Bone marrow aspirate smear
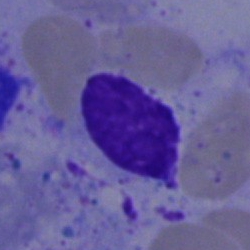 Cell at the center identified as a lymphocyte.